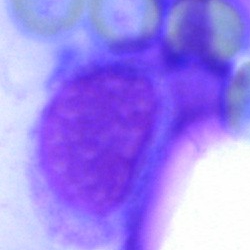The cell shown is an artifact.